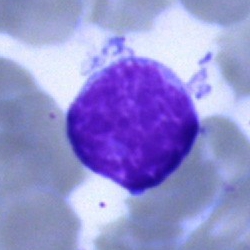
Morphology consistent with a lymphocyte.